Peripheral blood film
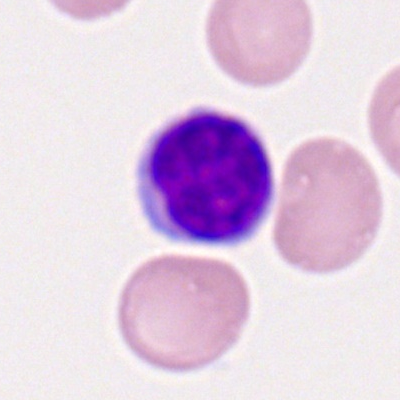Typical lymphocyte.